Romanowsky-type stain · 100× oil immersion · peripheral blood film — 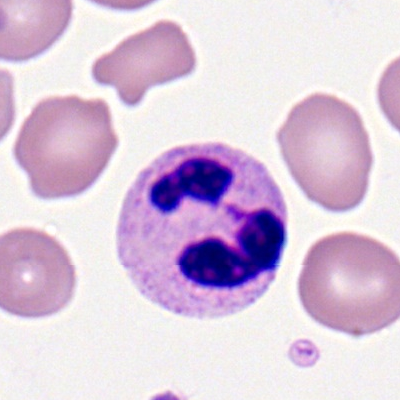
Specimen: peripheral blood smear.
Cell: segmented neutrophil.
Lineage: myeloid.